Bone marrow smear: 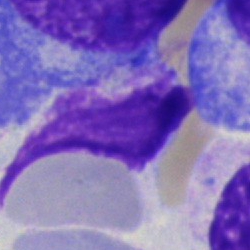
Q: What is shown here?
A: It is an artefact.